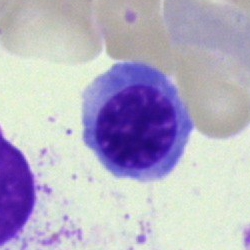 Q: What is the morphological classification of this cell?
A: Nucleated red blood cell.